Bone marrow aspirate smear:
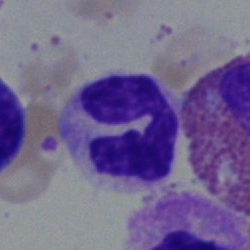

Neutrophil (segmented).